Bone marrow smear · cell of interest centered in the field:
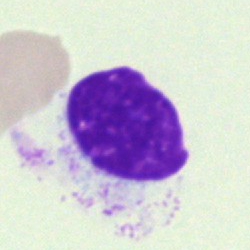 Q: What type of cell is this?
A: It is an unidentifiable cell.